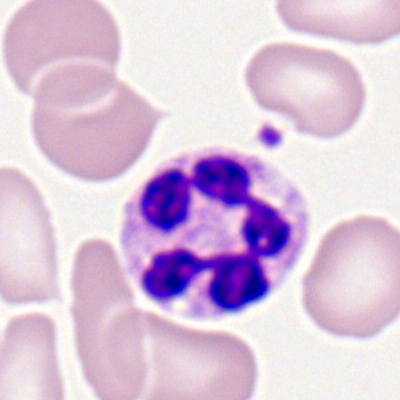Q: What cell is this?
A: A polymorphonuclear neutrophil.